Bone marrow smear
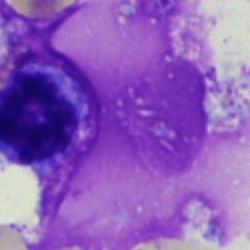The cell shown is an artefact.